Bone marrow aspirate smear: 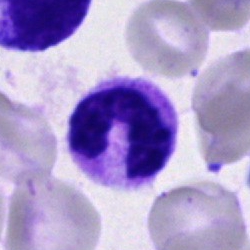 Q: What is the morphological classification of this cell?
A: Neutrophil (band).